250×250 · bone marrow aspirate smear:
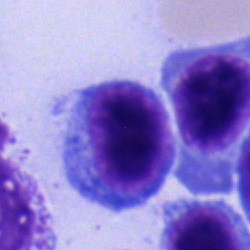 Impression — lymphocyte.